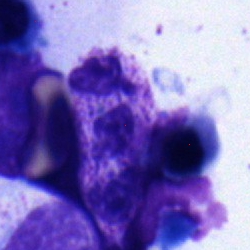

Cell at the center identified as a polymorphonuclear neutrophil.